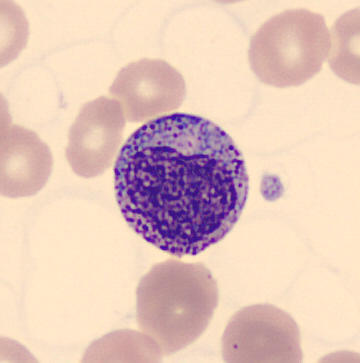 Q: What is shown here?
A: Myelocyte.